Bone marrow aspirate smear · May-Grünwald-Giemsa/Pappenheim stain:
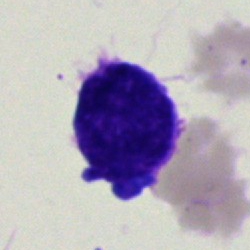Specimen: bone marrow aspirate smear.
Cell: blast cell.